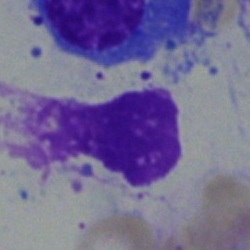
Specimen: bone marrow aspirate smear.
Cell type: blast.